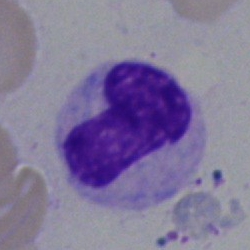

Specimen: bone marrow smear.
Cell: metamyelocyte.